Romanowsky stain. Peripheral blood film. Field centered on one cell.
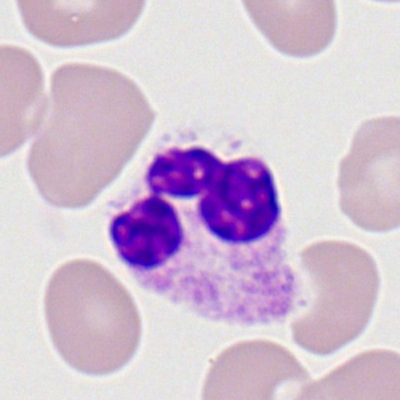 Impression — segmented neutrophil.